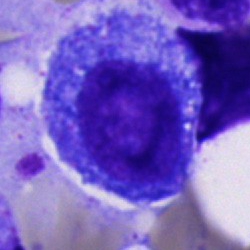Q: What type of cell is this?
A: A progranulocyte.